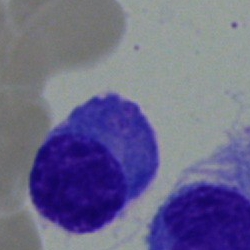 Cell type = plasma cell.